Image size 250×250 · bone marrow smear
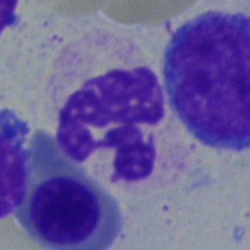 Morphological class — neutrophil (segmented).